Bone marrow smear · single-cell crop:
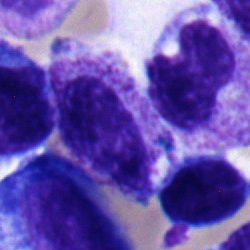Impression — band neutrophil.